Field centered on one cell · bone marrow smear:
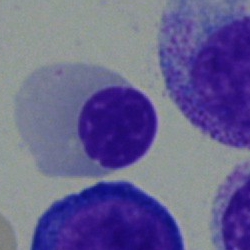{"cell_type": "erythroblast", "lineage": "erythroid"}